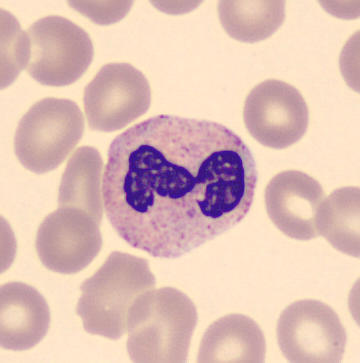
Morphological class: neutrophil (segmented).